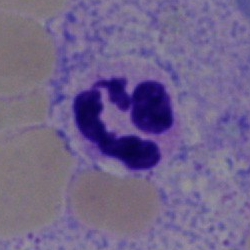
Specimen: bone marrow aspirate smear.
Cell: polymorphonuclear neutrophil.
Lineage: myeloid.